Peripheral blood smear — 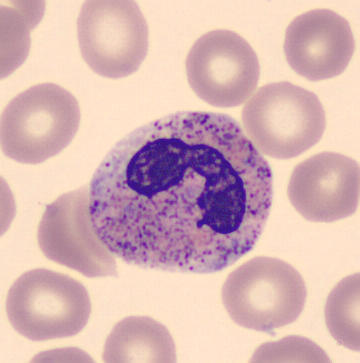
Q: What is this?
A: Neutrophil (band).